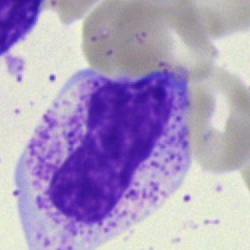

Morphological class = neutrophil (band).